Bone marrow smear: 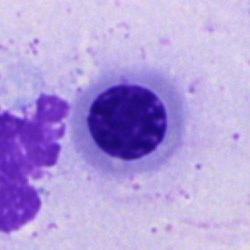Classification — erythroblast.